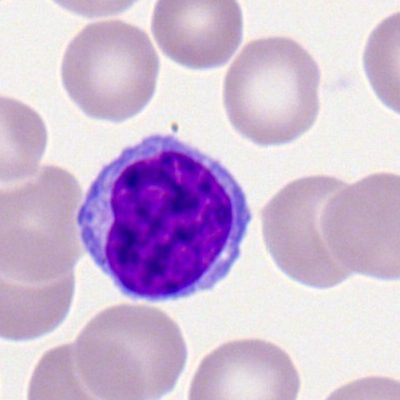

Specimen: peripheral blood film.
Classification: lymphocyte.